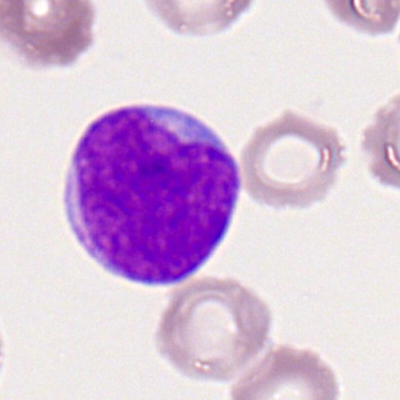Impression → myeloblast.